Bone marrow aspirate smear — 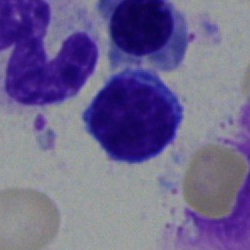

This is a lymphocyte.